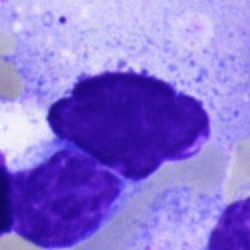Cell at the center identified as an artifact.